Single-cell crop; bone marrow aspirate smear: 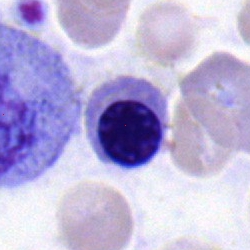

{"cell_type": "nucleated red blood cell", "lineage": "erythroid"}